Bone marrow smear: 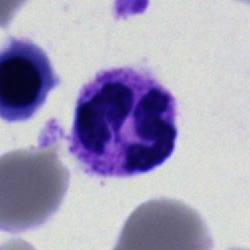The cell is segmented neutrophil.